Peripheral blood film: 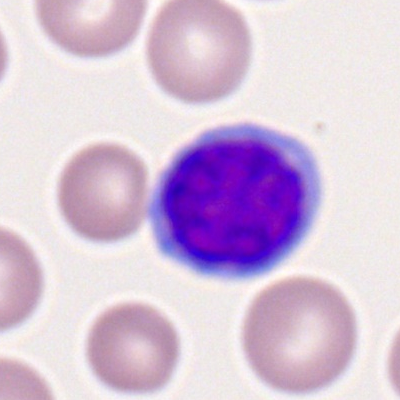 Q: What is shown here?
A: It is a typical lymphocyte.